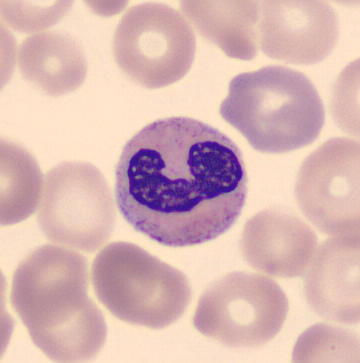
Preparation: 360×363 px. Automated cell imaging (CellaVision DM96). Peripheral blood film.

Identified as a band-form neutrophil.